Peripheral blood film — 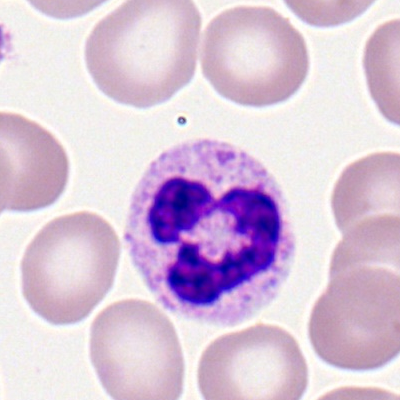 Classification = segmented neutrophil.